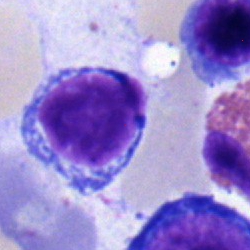Cell type = lymphocyte.